40× oil immersion; May-Grünwald-Giemsa/Pappenheim stain; bone marrow aspirate smear
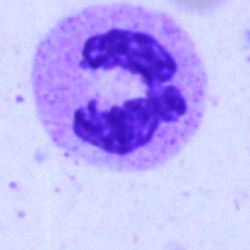Morphology → polymorphonuclear neutrophil.